250 by 250 pixels; bone marrow aspirate smear.
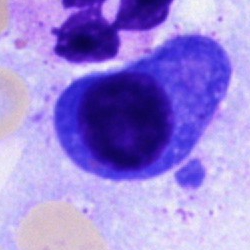 Morphology — plasmacyte.